Bone marrow aspirate smear.
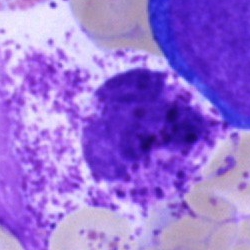 Basophilic granulocyte.